250×250 · bone marrow aspirate smear:
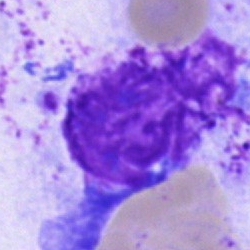

This is an artefact.